Image size 250×250. Bone marrow smear.
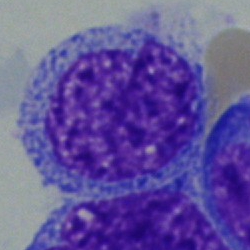

Q: What type of cell is this?
A: It is a blast.